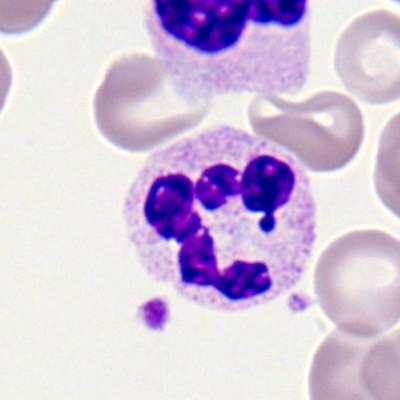
Impression — polymorphonuclear neutrophil.